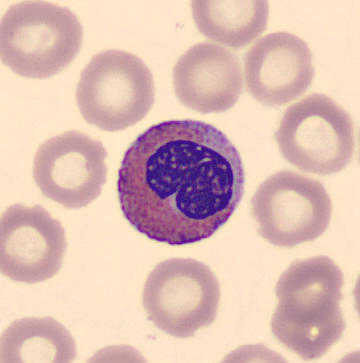

The cell is eosinophilic granulocyte.

Peripheral blood smear.